Bone marrow aspirate smear. 40× oil immersion.
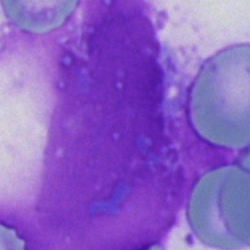Specimen: bone marrow aspirate smear.
Classification: artifact.